Bone marrow aspirate smear
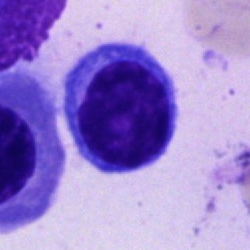
Specimen: bone marrow smear.
Morphological class: lymphocyte.
Lineage: lymphoid.